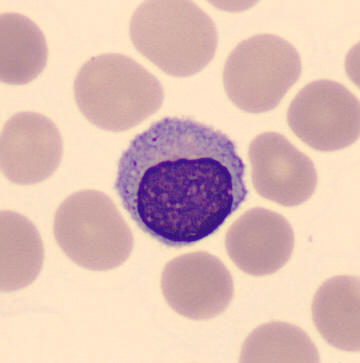
Q: What is this?
A: A lymphocyte.